Bone marrow aspirate smear
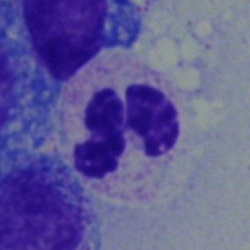

The cell type is neutrophil (segmented).